Bone marrow aspirate smear
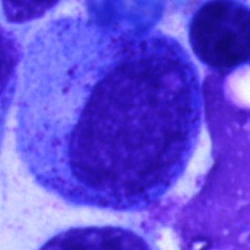

Cell at the center identified as a promyelocyte.